Bone marrow smear; image size 250×250; MGG-stained
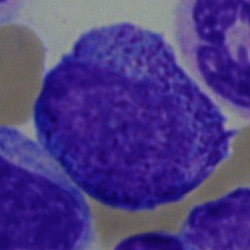
Showing a progranulocyte.